Bone marrow smear
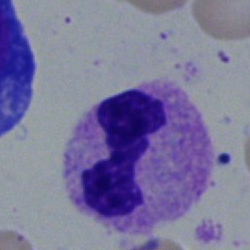

Band neutrophil.